Bone marrow smear — 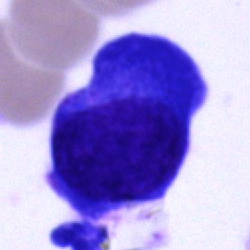
Morphological class: plasmacyte.